Bone marrow smear.
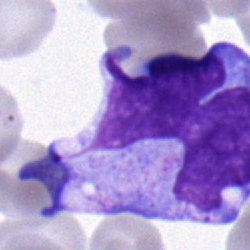

Morphological class — monocyte.